Bone marrow aspirate smear. Brightfield microscopy, 40× oil immersion
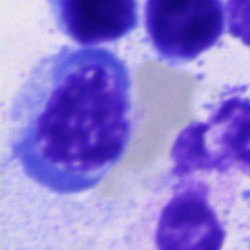
{"cell_type": "nucleated red cell", "lineage": "erythroid"}